Bone marrow aspirate smear: 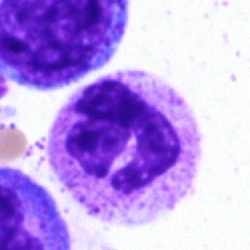

Q: What is shown here?
A: Segmented neutrophil.